Brightfield, 40× oil-immersion objective · bone marrow smear · MGG-stained:
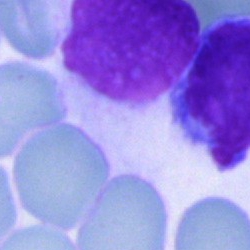

Morphological class = artefact.